Bone marrow smear:
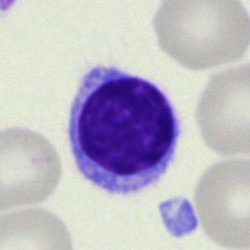
Specimen: bone marrow aspirate smear.
Classification: lymphocyte.
Lineage: lymphoid.